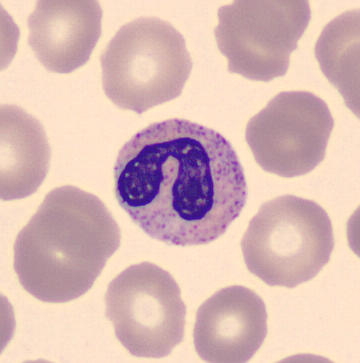

Preparation: Peripheral blood smear. Cell = neutrophil (band).